Cell of interest centered in the field · Romanowsky-stained · peripheral blood smear — 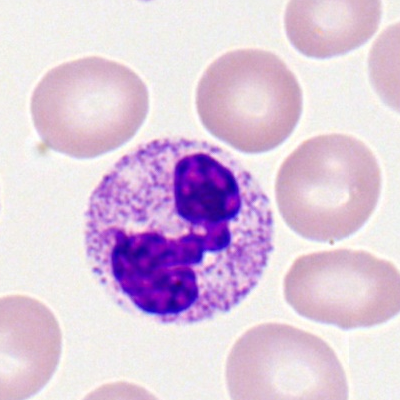

Showing a segmented neutrophil.